Bone marrow smear — 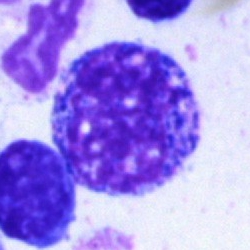 Q: What is shown here?
A: It is an artifact.